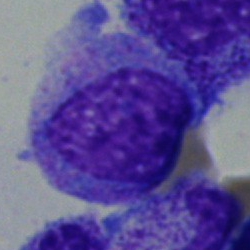

Q: What is the morphological classification of this cell?
A: This is a myelocyte.